Bone marrow aspirate smear:
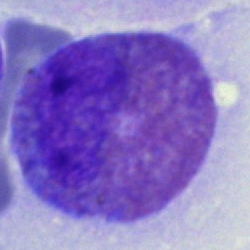

Q: What cell is this?
A: An eosinophilic granulocyte.